Pappenheim-stained; bone marrow smear; cropped around one cell — 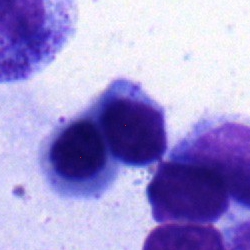 Morphology — erythroblast.